Peripheral blood smear · 400×400
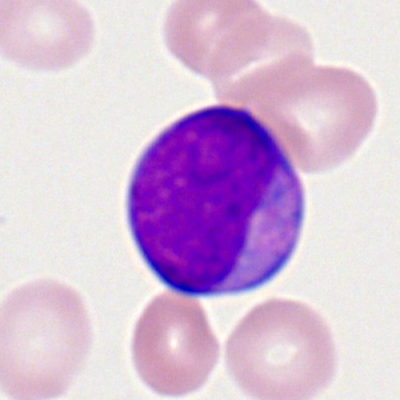 Morphology consistent with a myeloblast.